Bone marrow aspirate smear. Brightfield microscopy, 40× oil immersion
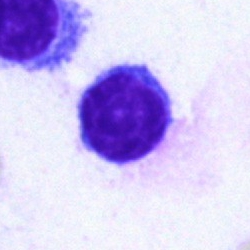
Specimen: bone marrow aspirate smear.
Morphological class: lymphocyte.